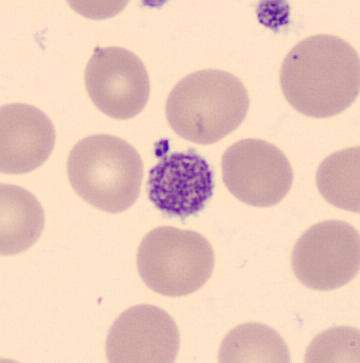
Classification = platelet. Acquisition: CellaVision DM96 digital cell image · peripheral blood film · May-Grünwald-Giemsa-stained.